Bone marrow smear:
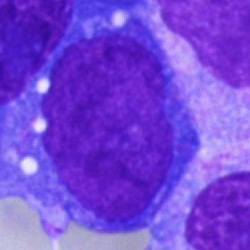The classification is blast.